Bone marrow smear · 40× oil immersion.
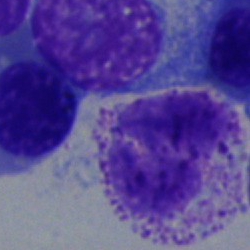

The morphological class is basophil.